Bone marrow aspirate smear. May-Grünwald-Giemsa/Pappenheim stain:
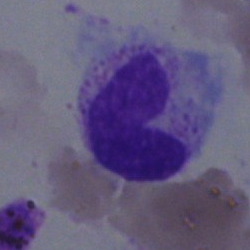

Showing a neutrophil (band).